Bone marrow aspirate smear — 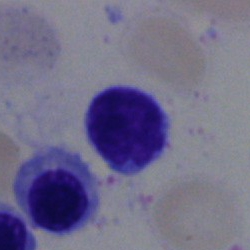 Cell type: lymphocyte.